Bone marrow smear — 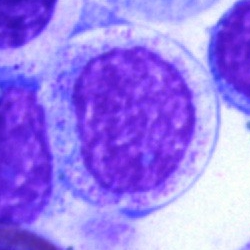This is a myelocyte.